Bone marrow aspirate smear
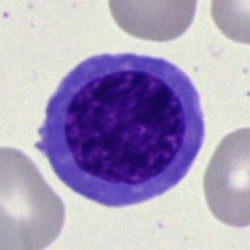 Cell type: normoblast.